Bone marrow smear. May-Grünwald-Giemsa stain — 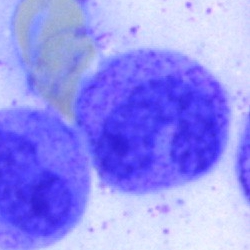
Cell type = band-form neutrophil.